Bone marrow aspirate smear: 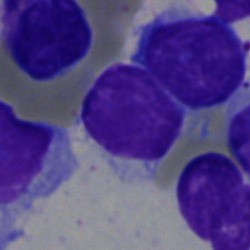 This is a lymphocyte.